MGG-stained. Bone marrow smear. Brightfield, 40× oil-immersion objective — 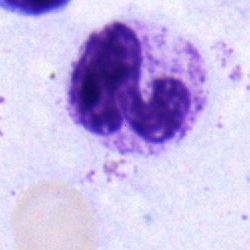Cell at the center identified as a neutrophil (band).